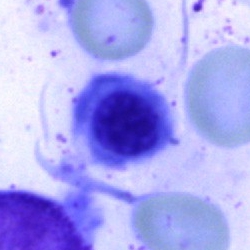 Nucleated red blood cell.